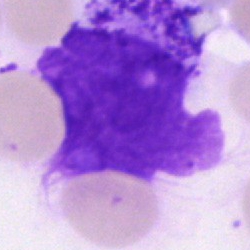 An artefact on a bone marrow smear.